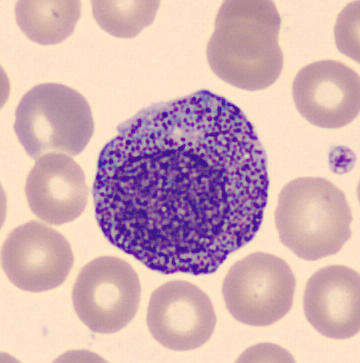
The cell type is promyelocyte.